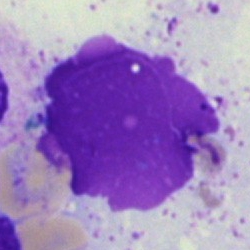Q: What is shown here?
A: It is an artefact.